Bone marrow aspirate smear:
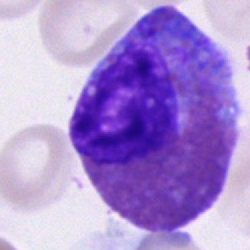

The cell shown is an eosinophilic granulocyte.